Bone marrow smear.
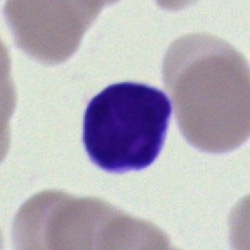Cell type = lymphocyte.